Bone marrow aspirate smear — 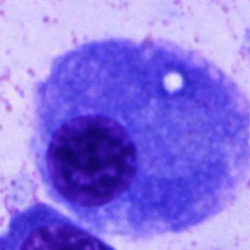 Plasmacyte.